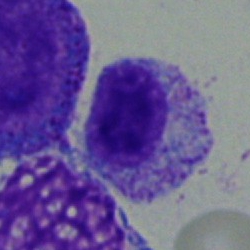Q: Identify the cell.
A: A myelocyte.